Peripheral blood smear · 400×400
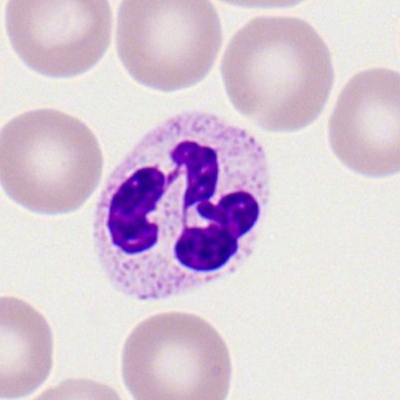This is a polymorphonuclear neutrophil.